Peripheral blood smear:
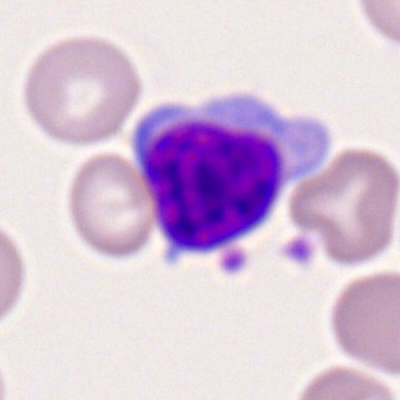Cell type = lymphocyte.